Bone marrow aspirate smear — 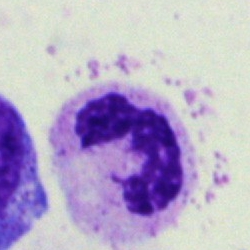 Morphology consistent with a segmented neutrophil.